Bone marrow aspirate smear
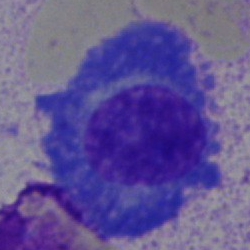 Cell at the center identified as a plasmacyte.